Bone marrow aspirate smear:
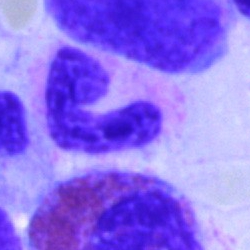 Neutrophil (segmented).